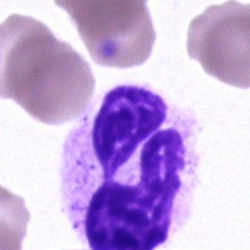
Neutrophil (segmented).